Bone marrow aspirate smear: 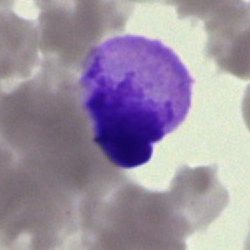
Morphological class = artifact.